Bone marrow smear; field centered on one cell:
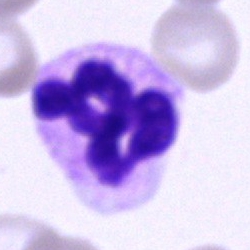 Showing a segmented neutrophil.